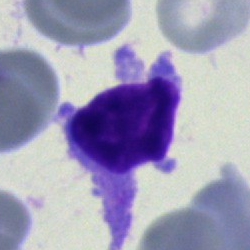

Single-cell crop from a bone marrow smear: lymphocyte.